Brightfield, 40× oil-immersion objective · bone marrow aspirate smear.
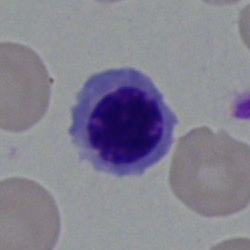

Impression — nucleated red blood cell.